Peripheral blood film · Romanowsky stain
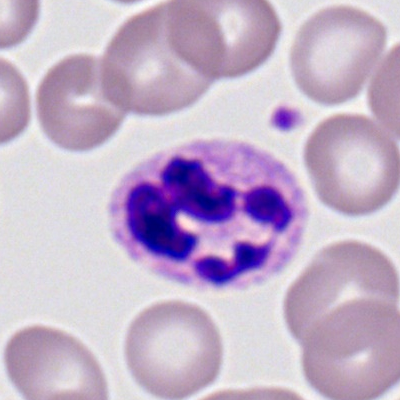 The cell is polymorphonuclear neutrophil.